Bone marrow smear:
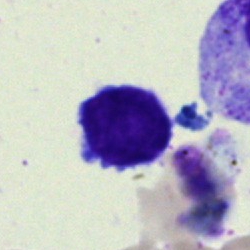Cell at the center identified as a lymphocyte.